250×250 px · bone marrow smear:
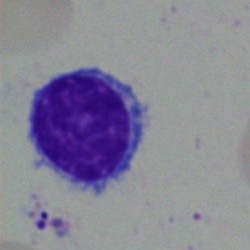Cell: lymphocyte.